Brightfield microscopy, 40× oil immersion. Bone marrow aspirate smear: 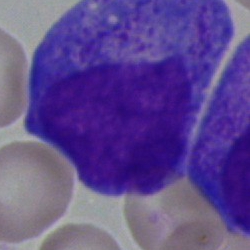
Morphological class = promyelocyte.